Bone marrow aspirate smear
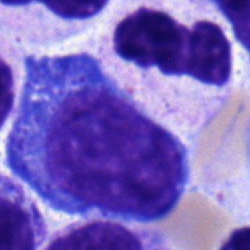

Showing a progranulocyte.